Cell of interest centered in the field. Brightfield, 40× oil-immersion objective. Bone marrow aspirate smear
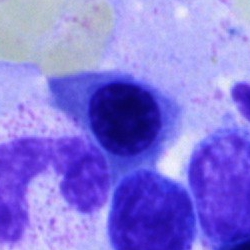Impression → nucleated red blood cell.